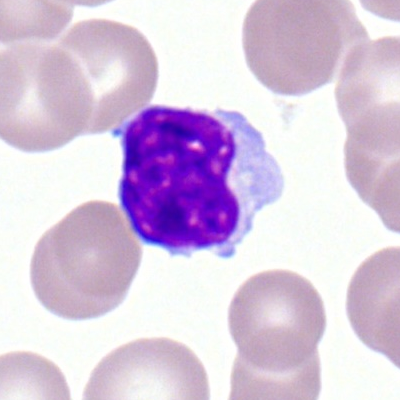
Peripheral blood film, cell at the center — lymphocyte.